Peripheral blood smear; cropped around one cell: 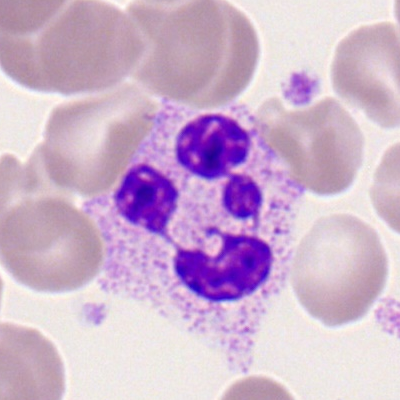 Cell at the center identified as a polymorphonuclear neutrophil.